250×250; cell of interest centered in the field; bone marrow smear.
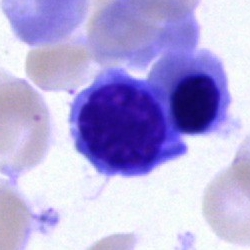
Morphological class: erythroblast.